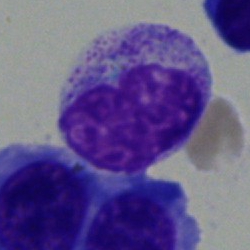

Specimen: bone marrow aspirate smear.
Morphological class: metamyelocyte.